Bone marrow smear — 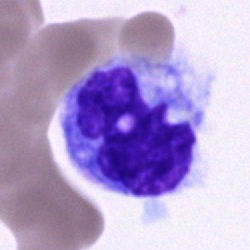
Q: Identify the cell.
A: It is a monocyte.